Cropped around one cell; bone marrow smear: 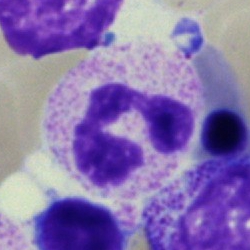Q: What type of cell is this?
A: A polymorphonuclear neutrophil.